Bone marrow smear — 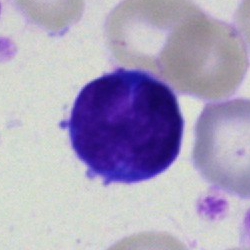

Morphology — lymphocyte.